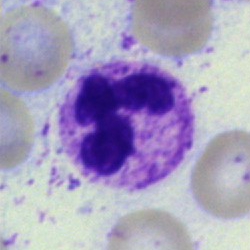 Impression → polymorphonuclear neutrophil.